Bone marrow smear:
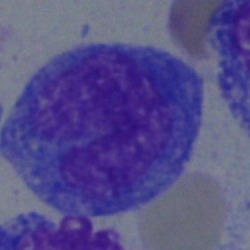
Showing a blast cell.